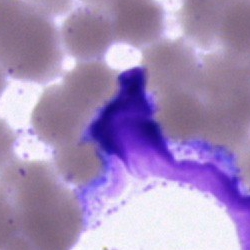 Q: What is shown here?
A: It is an artefact.